Field centered on one cell · bone marrow aspirate smear.
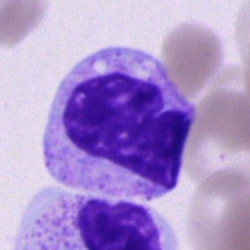Impression — metamyelocyte.